Bone marrow aspirate smear — 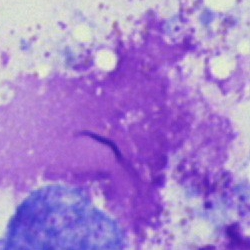
Q: What is shown here?
A: An artefact.